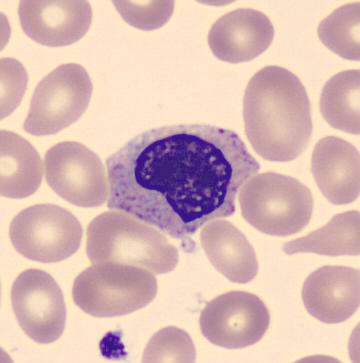 The cell type is myelocyte.